Brightfield, 40× oil-immersion objective; bone marrow smear: 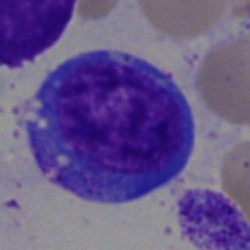The classification is blast.